Cell of interest centered in the field · bone marrow aspirate smear · brightfield, 40× oil-immersion objective — 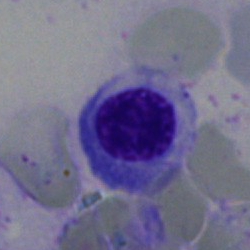 The classification is normoblast.